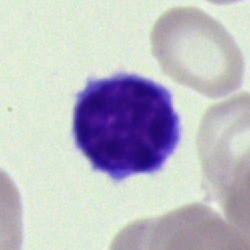
Cell at the center identified as a lymphocyte.